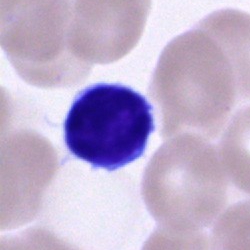The cell type is lymphocyte.